Bone marrow smear; 250 by 250 pixels — 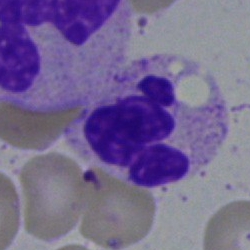 Cell: neutrophil (segmented).